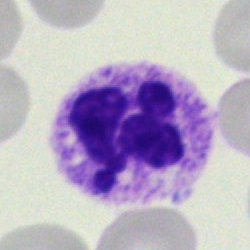 Cell: segmented neutrophil.